Bone marrow smear:
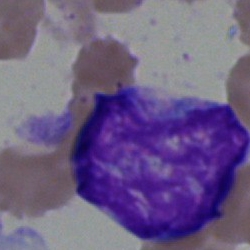This is a blast.